Bone marrow smear: 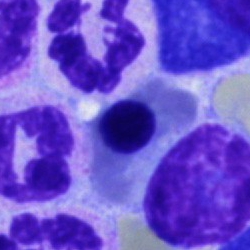 Cell = normoblast.